Brightfield microscopy, 40× oil immersion. Cell of interest centered in the field. Bone marrow aspirate smear — 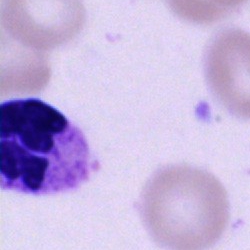 A segmented neutrophil.